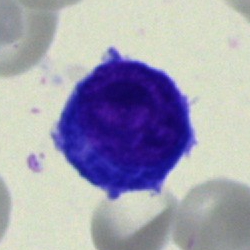

Specimen: bone marrow aspirate smear.
Cell: lymphocyte.